Bone marrow smear:
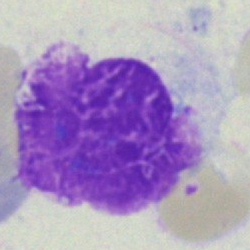

Specimen: bone marrow smear.
Cell: artifact.